Peripheral blood smear: 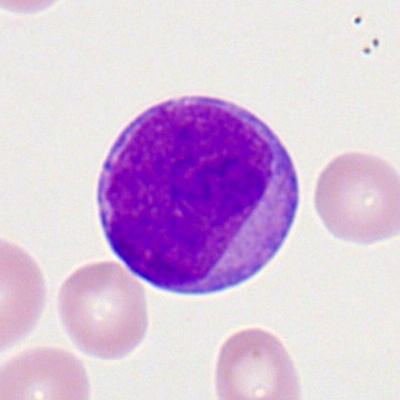
Morphology → myeloid blast.